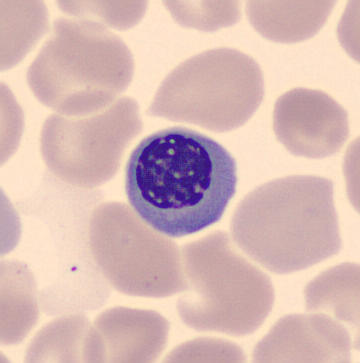 Morphology consistent with a nucleated red blood cell.
Preparation: Peripheral blood smear.